Bone marrow aspirate smear — 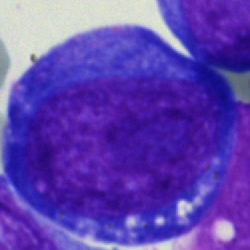 Impression — blast.